Bone marrow aspirate smear · 250 by 250 pixels · single-cell crop — 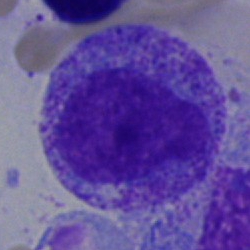

Showing a progranulocyte.